Bone marrow aspirate smear:
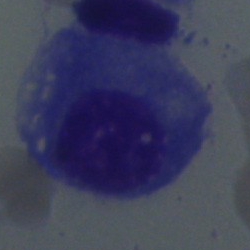 This is a plasma cell.